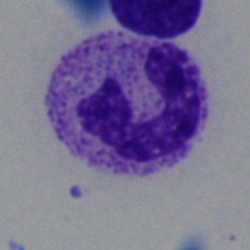 Morphology consistent with a polymorphonuclear neutrophil.